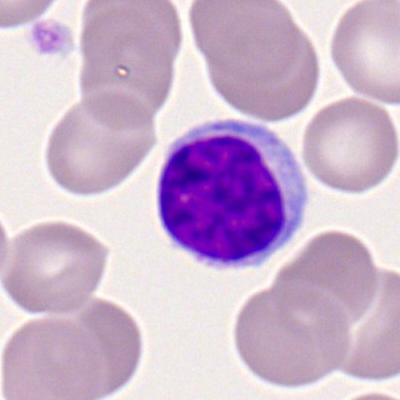 {"cell_type": "typical lymphocyte"}